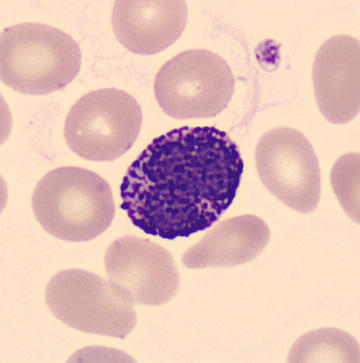Single-cell crop from a peripheral blood smear: basophilic granulocyte.